Bone marrow aspirate smear · Pappenheim-stained — 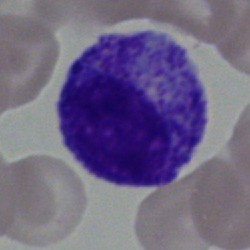{"cell_type": "progranulocyte"}